Bone marrow aspirate smear — 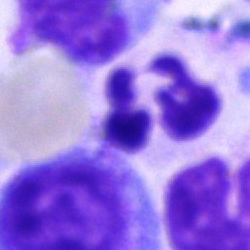
The morphological class is polymorphonuclear neutrophil.